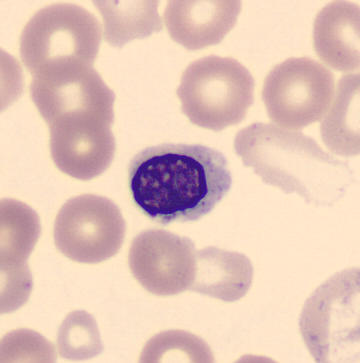
Classification = erythroblast.